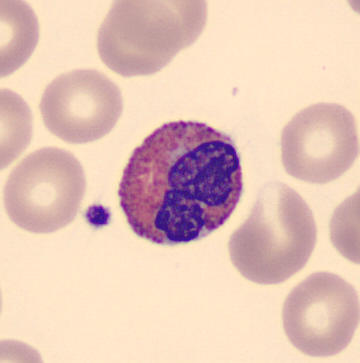
Preparation: Peripheral blood smear.

An eosinophil.